Bone marrow aspirate smear
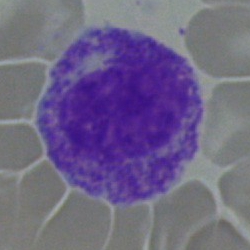

{"cell_type": "metamyelocyte"}